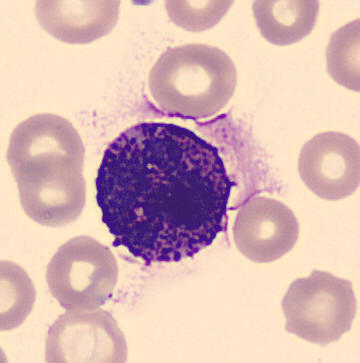
Morphology → basophilic granulocyte.